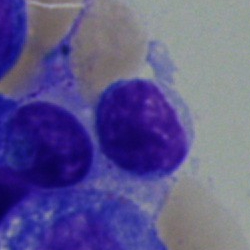

Specimen: bone marrow aspirate smear.
Classification: lymphocyte.
Lineage: lymphoid.